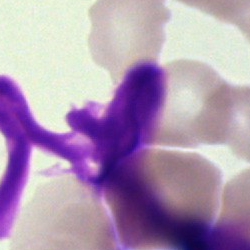
Impression — artefact.